Bone marrow smear.
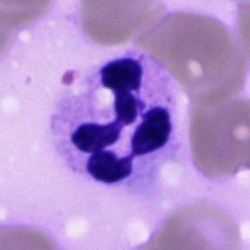
Q: Identify the cell.
A: This is a polymorphonuclear neutrophil.